250×250 px · bone marrow aspirate smear
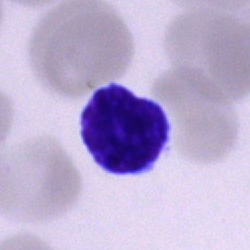 {"cell_type": "lymphocyte", "lineage": "lymphoid"}